Bone marrow smear: 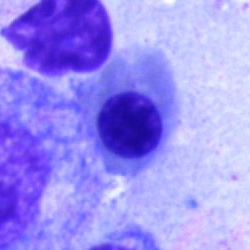
Specimen: bone marrow aspirate smear.
Classification: nucleated red blood cell.
Lineage: erythroid.